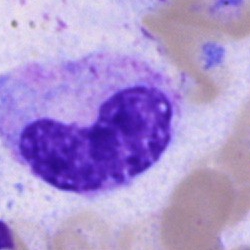
Impression → band-form neutrophil.